May-Grünwald-Giemsa/Pappenheim stain · brightfield microscopy, 40× oil immersion · bone marrow smear: 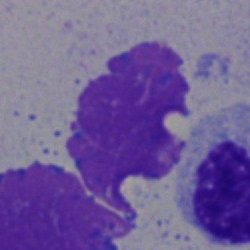 {"cell_type": "artefact"}